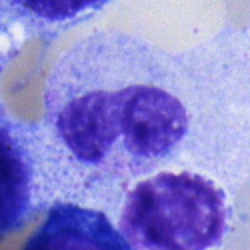 Q: Which cell type is shown here?
A: It is a band-form neutrophil.